Pappenheim-stained. Bone marrow smear
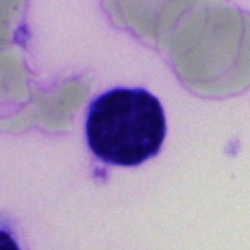Q: Which cell type is shown here?
A: A lymphocyte.